250×250 px. Brightfield, 40× oil-immersion objective. Bone marrow smear: 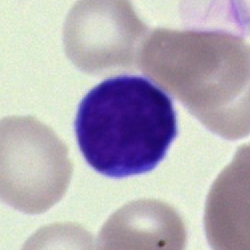 Q: Identify the cell.
A: It is a lymphocyte.